Bone marrow aspirate smear: 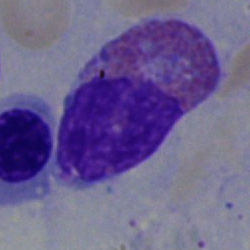

This is an eosinophil.